Bone marrow smear:
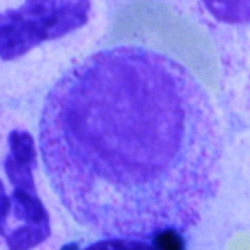This is a myelocyte.